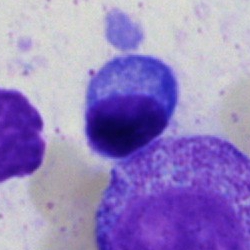Specimen: bone marrow aspirate smear.
Cell: plasmacyte.